Bone marrow aspirate smear: 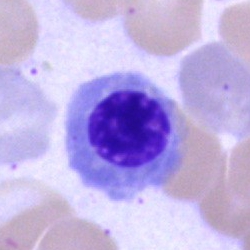 The classification is erythroblast.